May-Grünwald-Giemsa/Pappenheim stain; bone marrow aspirate smear — 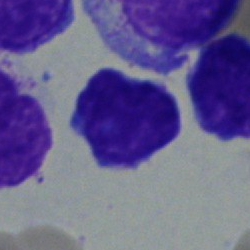

Specimen: bone marrow aspirate smear.
Cell type: lymphocyte.